Cell of interest centered in the field; bone marrow smear: 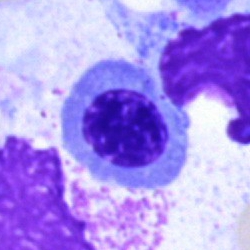
Normoblast.